May Grünwald-Giemsa stain; peripheral blood smear — 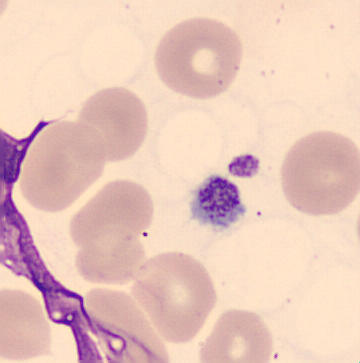 Morphology consistent with a platelet (thrombocyte).